Single-cell crop · bone marrow aspirate smear · 40× oil immersion
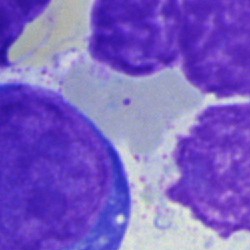
Specimen: bone marrow aspirate smear.
Cell: pronormoblast.
Lineage: erythroid.